Brightfield, 40× oil-immersion objective. Bone marrow aspirate smear — 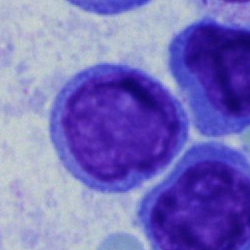

Morphological class: lymphocyte.